Cell of interest centered in the field; bone marrow smear; 250×250 px:
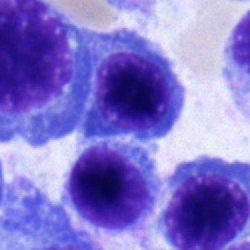 Morphological class = nucleated red cell.